Bone marrow aspirate smear.
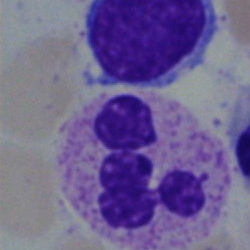
Morphology consistent with a segmented neutrophil.